Bone marrow aspirate smear: 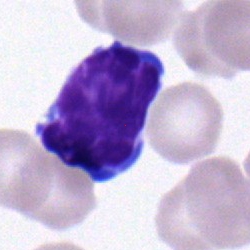Morphological class = lymphocyte.